Bone marrow smear; cell of interest centered in the field: 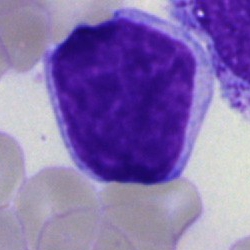
The cell shown is a lymphocyte.